Bone marrow aspirate smear; May-Grünwald-Giemsa/Pappenheim stain; field centered on one cell:
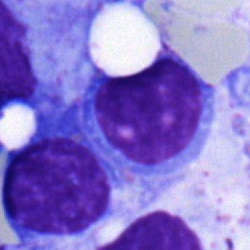
This is a lymphocyte.